Bone marrow aspirate smear
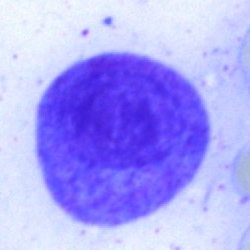
{"cell_type": "progranulocyte", "lineage": "myeloid"}